Field centered on one cell · bone marrow smear.
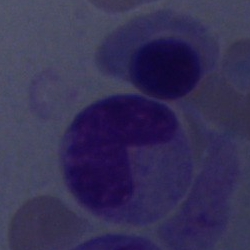

{"cell_type": "artefact"}